Pappenheim-stained. Bone marrow aspirate smear. Field centered on one cell: 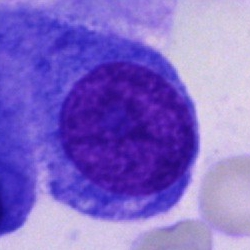Cell: other cell.